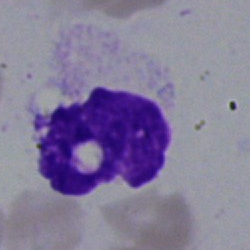Polymorphonuclear neutrophil.